Bone marrow smear: 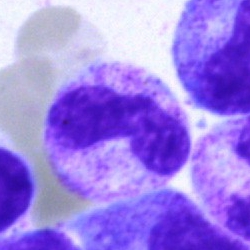Morphological class — band-form neutrophil.